Pappenheim-stained · bone marrow aspirate smear · 40× objective, oil immersion.
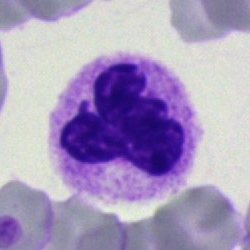
Q: Identify the cell.
A: Polymorphonuclear neutrophil.